Bone marrow aspirate smear — 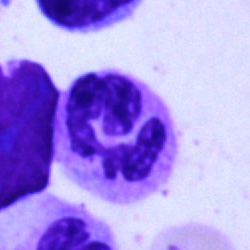

Cell type: segmented neutrophil.